Bone marrow smear — 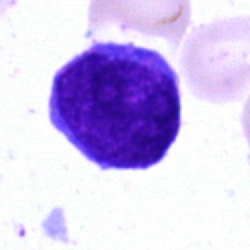 The cell type is blast.